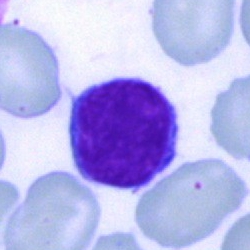
Cell type — lymphocyte.